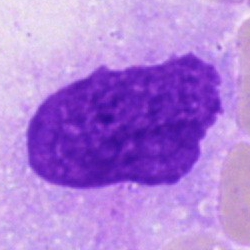

This is an artifact.